Bone marrow smear.
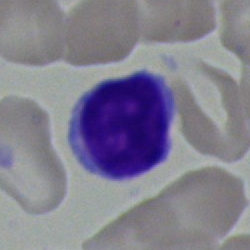 Impression → lymphocyte.